Bone marrow aspirate smear · 250 by 250 pixels: 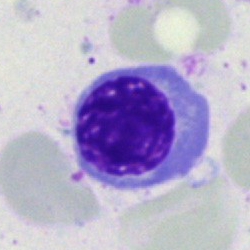

Impression — nucleated red blood cell.